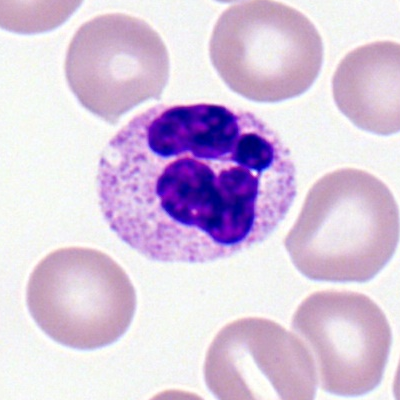
Specimen: peripheral blood smear.
Morphological class: neutrophil (segmented).